Pappenheim-stained. Bone marrow aspirate smear: 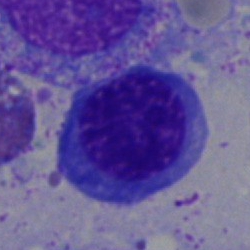 Cell — nucleated red cell.